Peripheral blood smear
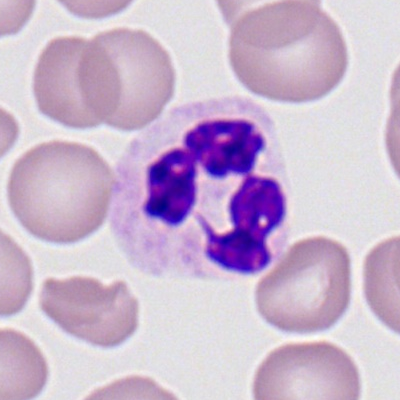
This is a neutrophil (segmented).